Bone marrow aspirate smear: 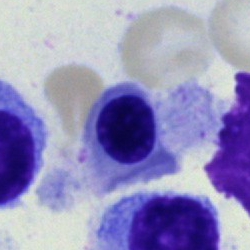
Q: What cell is this?
A: This is a normoblast.